Bone marrow aspirate smear: 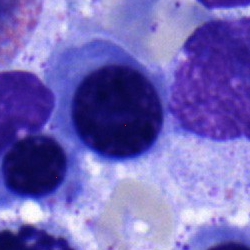Normoblast.